Bone marrow smear:
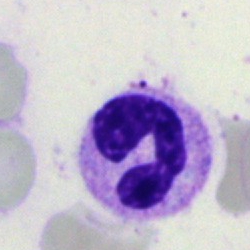

Classification: neutrophil (segmented).